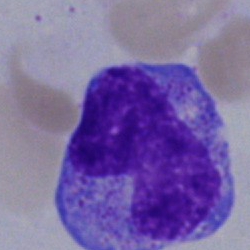
{"cell_type": "monocyte"}